Bone marrow aspirate smear. Cropped around one cell:
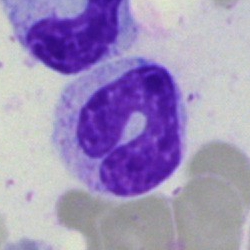 Morphology consistent with a band neutrophil.